Bone marrow smear; 40× objective, oil immersion: 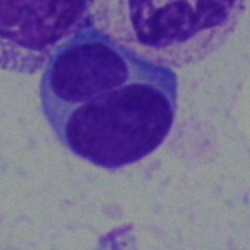
Cell type — lymphocyte.